Bone marrow smear; 250×250 px; May-Grünwald-Giemsa stain: 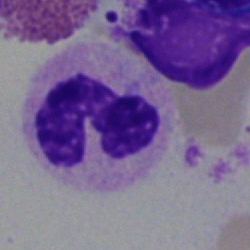
{"cell_type": "segmented neutrophil"}